Bone marrow aspirate smear · MGG-stained — 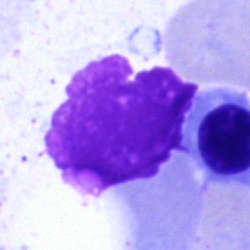Showing an artifact.